MGG-stained · bone marrow aspirate smear:
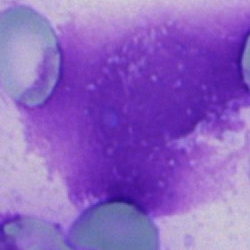 Classification = artifact.